Bone marrow aspirate smear. Brightfield microscopy, 40× oil immersion: 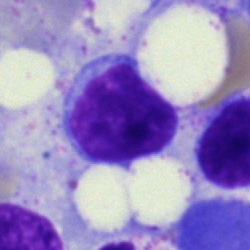

This is a lymphocyte.